Bone marrow smear: 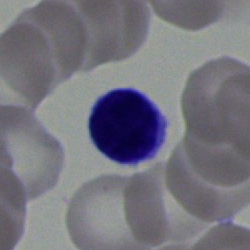 Q: What is the morphological classification of this cell?
A: Lymphocyte.